May-Grünwald-Giemsa stain; bone marrow smear.
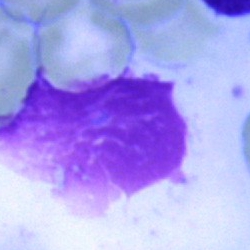Specimen: bone marrow smear.
Cell type: artifact.